Bone marrow smear.
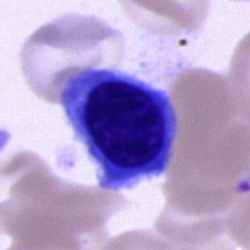

The cell shown is a normoblast.